400×400. Romanowsky stain. Peripheral blood smear:
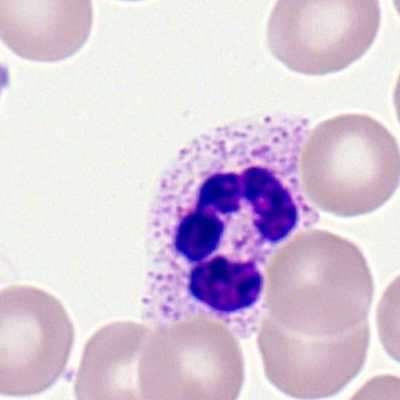Specimen: peripheral blood film.
Classification: neutrophil (segmented).
Lineage: myeloid.